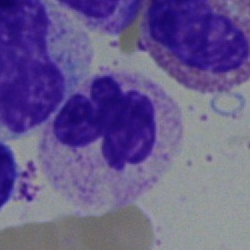Showing a neutrophil (segmented).